Bone marrow smear · 250×250 px · May-Grünwald-Giemsa stain.
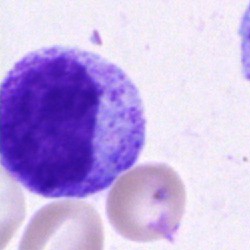
This is a progranulocyte.